Bone marrow smear; brightfield, 40× oil-immersion objective; cell of interest centered in the field.
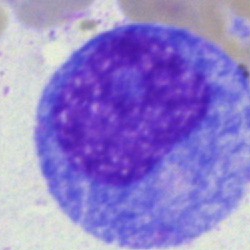{"cell_type": "progranulocyte"}